Bone marrow smear. Single-cell crop.
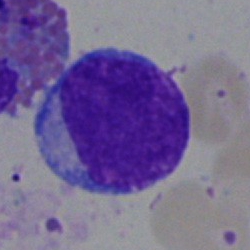 Showing a blast cell.